Bone marrow smear:
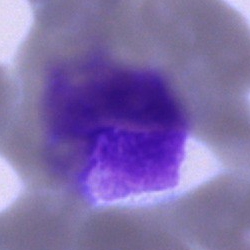 This is an artifact.